Cell of interest centered in the field. Bone marrow smear. 250×250:
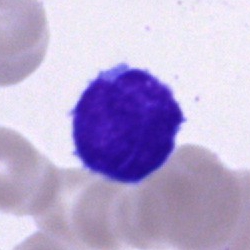

The cell shown is a lymphocyte.